Bone marrow aspirate smear. May-Grünwald-Giemsa stain. Brightfield, 40× oil-immersion objective.
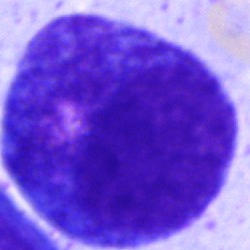Morphology consistent with a promyelocyte.